Bone marrow smear
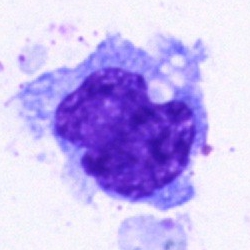Morphology consistent with a monocyte.